Bone marrow smear; cell of interest centered in the field
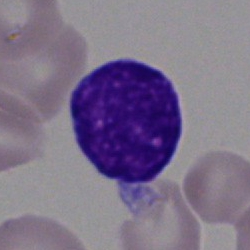

Cell — artifact.